Peripheral blood smear: 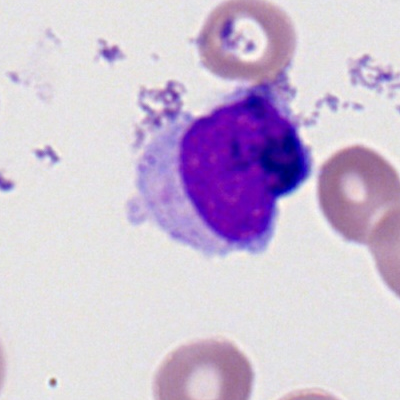

Typical lymphocyte.